Bone marrow smear. Field centered on one cell — 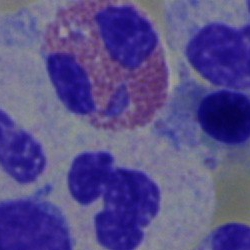
Cell at the center identified as an eosinophil.